Cropped around one cell · peripheral blood smear
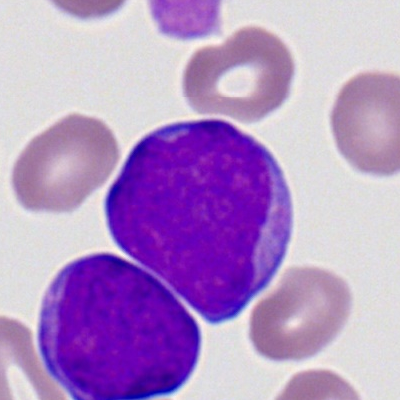Morphology consistent with a myeloblast.